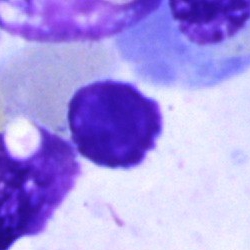

{"cell_type": "artifact"}